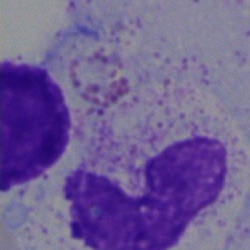Cell = artifact.